Brightfield, 40× oil-immersion objective; bone marrow smear — 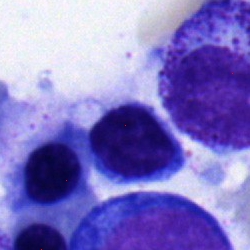 A lymphocyte.